Bone marrow aspirate smear · image size 250×250.
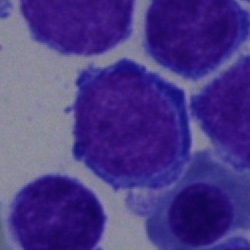 {"cell_type": "lymphocyte"}